Bone marrow aspirate smear
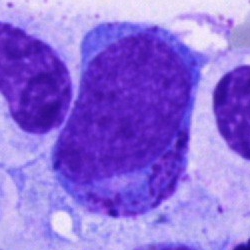

Cell at the center identified as a promyelocyte.